Bone marrow aspirate smear; 40× oil immersion:
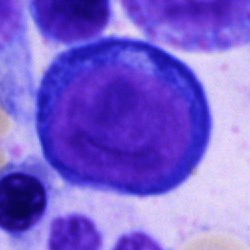
Showing a proerythroblast.